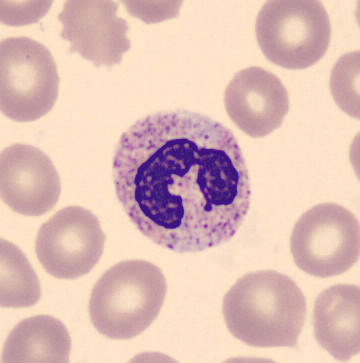CellaVision DM96 · cropped around one cell · peripheral blood film. A segmented neutrophil.